Bone marrow aspirate smear — 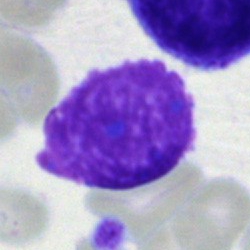
Morphology consistent with an artefact.